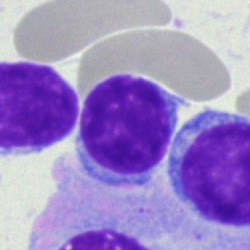

{"cell_type": "lymphocyte"}